Peripheral blood film.
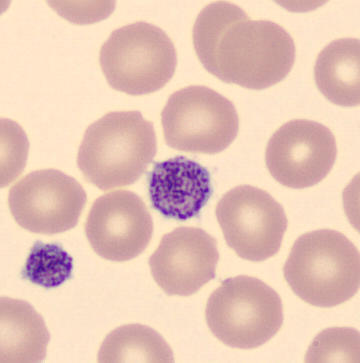 This is a platelet (thrombocyte).